Bone marrow smear:
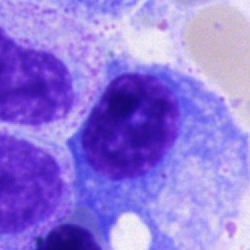 Specimen: bone marrow smear.
Cell type: plasma cell.